40× oil immersion; bone marrow smear.
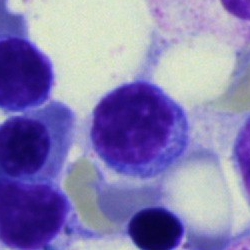
Morphology consistent with a lymphocyte.